250×250 · bone marrow smear:
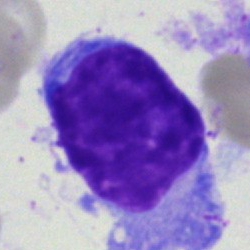

Cell type: other cell type.